Cropped around one cell; brightfield, 40× oil-immersion objective; bone marrow aspirate smear
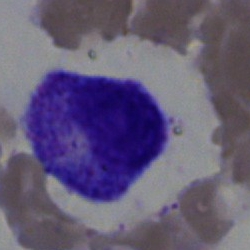

Showing a myelocyte.